Bone marrow aspirate smear; cropped around one cell; May-Grünwald-Giemsa/Pappenheim stain
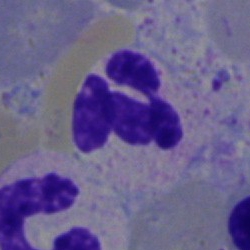 Specimen: bone marrow smear.
Classification: neutrophil (segmented).
Lineage: myeloid.